Cell of interest centered in the field; bone marrow smear.
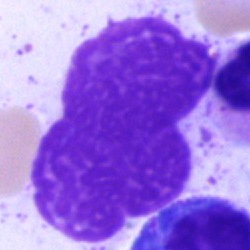
Q: What is shown here?
A: It is an artefact.